Bone marrow aspirate smear:
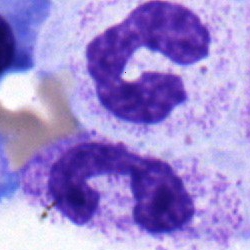

Q: Identify the cell.
A: Neutrophil (band).